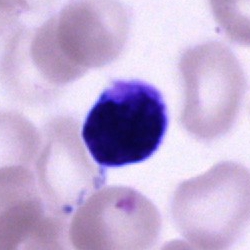Classification = unidentifiable cell.